Bone marrow smear · single-cell crop.
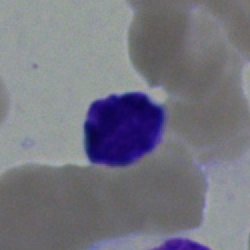Specimen: bone marrow aspirate smear.
Cell: lymphocyte.